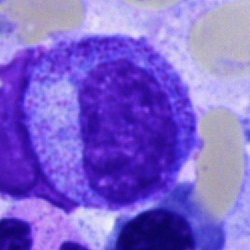

Bone marrow smear showing a promyelocyte.